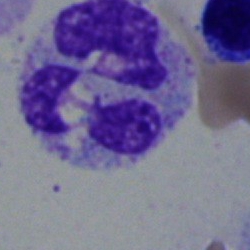The morphological class is neutrophil (segmented).